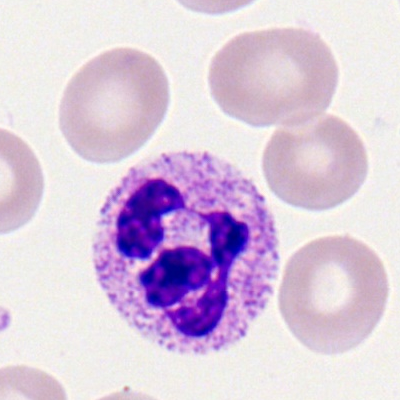

Q: Identify the cell.
A: This is a segmented neutrophil.